Bone marrow smear.
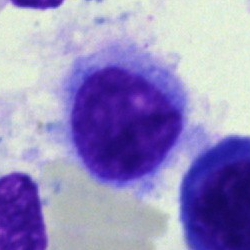Q: Identify the cell.
A: It is a hairy cell.